Brightfield, 40× oil-immersion objective. Bone marrow aspirate smear.
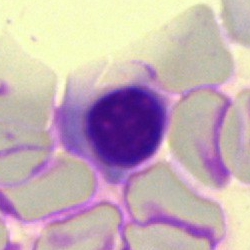 Morphology — normoblast.